250×250 px · bone marrow smear · 40× oil immersion:
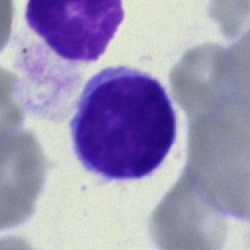 Specimen: bone marrow smear.
Morphological class: lymphocyte.